Peripheral blood film.
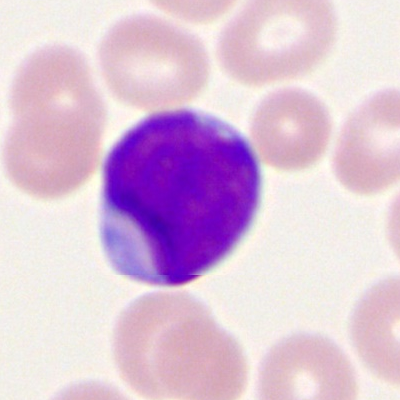
Specimen: peripheral blood film.
Cell type: myeloblast.